Brightfield, 40× oil-immersion objective · bone marrow aspirate smear
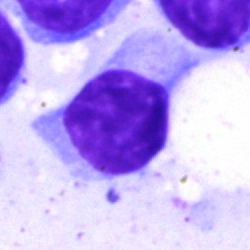 Morphology consistent with a lymphocyte.